Bone marrow aspirate smear — 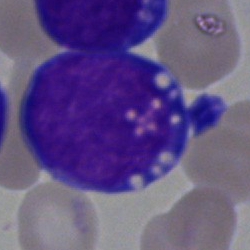

Blast.